Bone marrow aspirate smear:
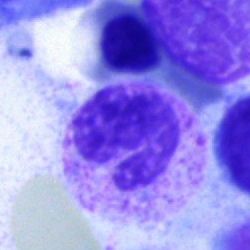 Q: What type of cell is this?
A: Polymorphonuclear neutrophil.